Cell of interest centered in the field. Bone marrow smear.
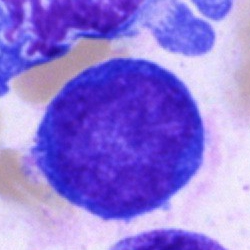

Q: What is shown here?
A: Proerythroblast.